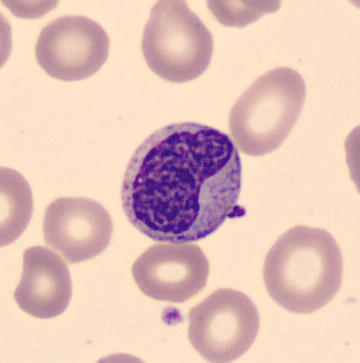
Q: Identify the cell.
A: Metamyelocyte.
Preparation: May Grünwald-Giemsa stain · peripheral blood smear · 360×363.